Field centered on one cell; bone marrow smear
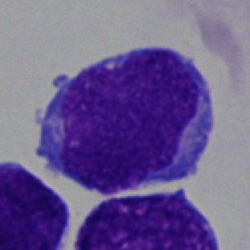

Morphology consistent with a blast cell.